Single-cell crop. Bone marrow aspirate smear
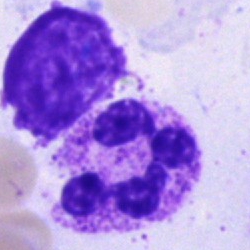

Showing a neutrophil (segmented).